May-Grünwald-Giemsa stain; bone marrow aspirate smear: 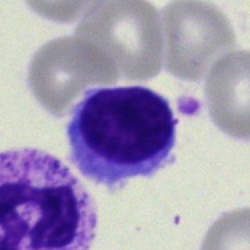Cell at the center identified as a lymphocyte.